Bone marrow aspirate smear. Single-cell crop.
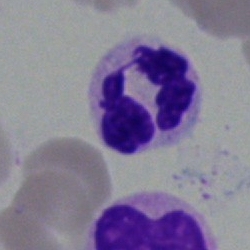

{"cell_type": "polymorphonuclear neutrophil", "lineage": "myeloid"}